Bone marrow aspirate smear. Cell of interest centered in the field
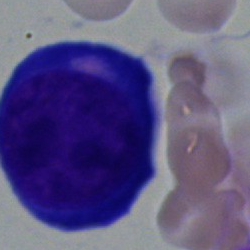 This is a proerythroblast.